Field centered on one cell. Bone marrow smear.
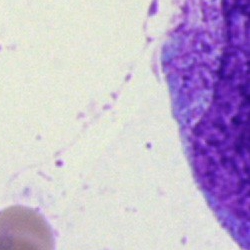Morphology consistent with an artifact.